Image size 250×250. 40× oil immersion. Bone marrow smear
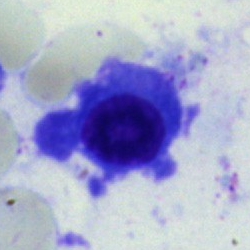Morphology → erythroblast.